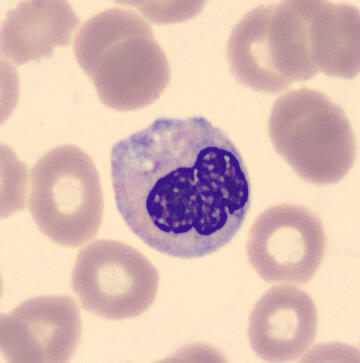
From a peripheral blood smear: a metamyelocyte.